Bone marrow smear:
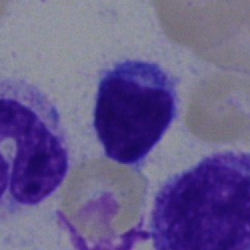 Classification — lymphocyte.